May-Grünwald-Giemsa stain. Bone marrow aspirate smear — 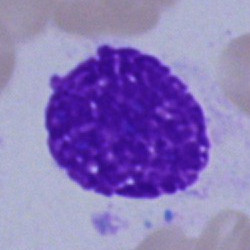The cell shown is an artefact.